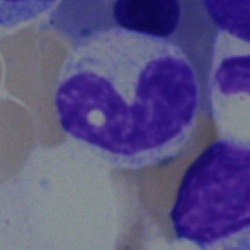

Specimen: bone marrow aspirate smear.
Cell type: stab cell.
Lineage: myeloid.